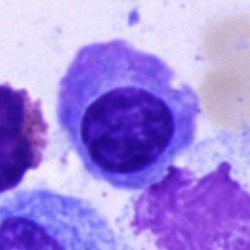

Impression — plasmacyte.